Bone marrow aspirate smear — 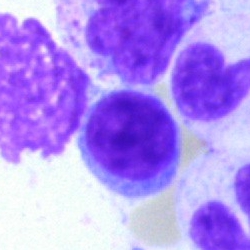
Morphological class = lymphocyte.